Bone marrow smear:
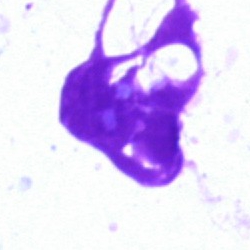 Classification — artefact.